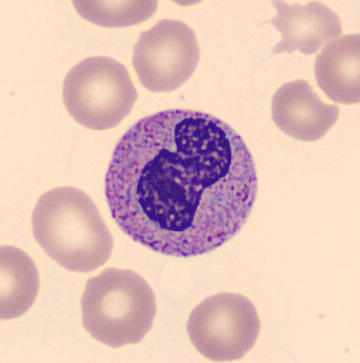
Specimen: peripheral blood smear.
Classification: neutrophil (band).